Bone marrow aspirate smear — 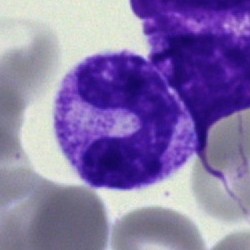
Q: What type of cell is this?
A: A band-form neutrophil.